Bone marrow smear
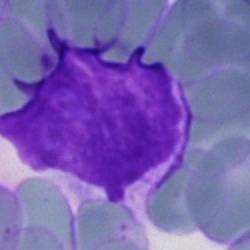

Impression → blast cell.